Bone marrow aspirate smear — 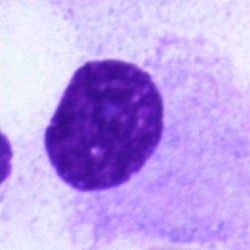

Q: What is shown here?
A: This is an artefact.